Bone marrow smear.
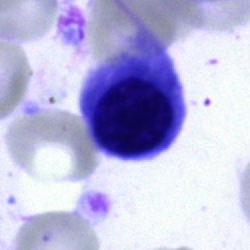 Showing a nucleated red blood cell.